Bone marrow smear; Pappenheim-stained; field centered on one cell: 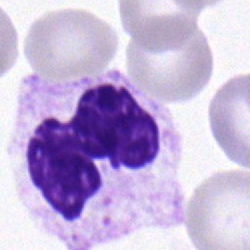Cell type: segmented neutrophil.